Bone marrow aspirate smear · 250×250 · field centered on one cell:
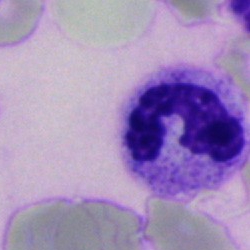

Neutrophil (segmented).